Bone marrow aspirate smear · May-Grünwald-Giemsa stain: 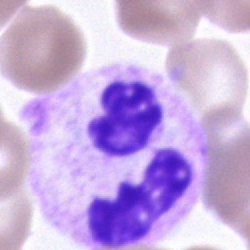
Specimen: bone marrow smear.
Cell type: neutrophil (segmented).